Bone marrow aspirate smear.
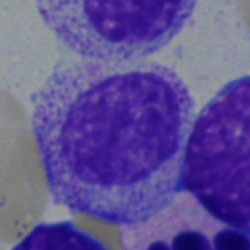

A myelocyte.